Bone marrow aspirate smear.
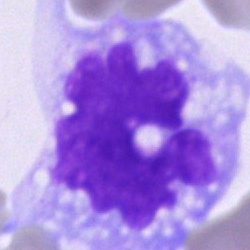
Cell at the center identified as a monocyte.